Bone marrow smear.
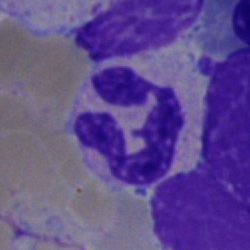 Neutrophil (segmented).